Bone marrow smear:
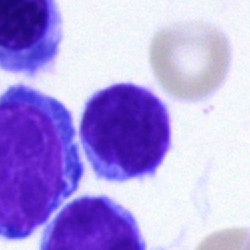
A lymphocyte.